Single-cell crop. Bone marrow smear — 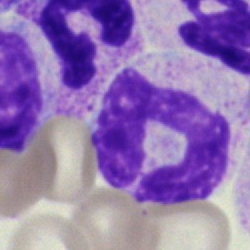

Q: What is the morphological classification of this cell?
A: It is a neutrophil (band).